Field centered on one cell · bone marrow smear · brightfield, 40× oil-immersion objective — 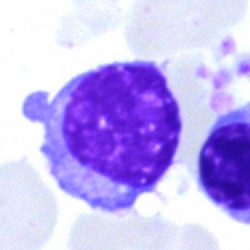 Morphological class — lymphocyte.